Bone marrow smear
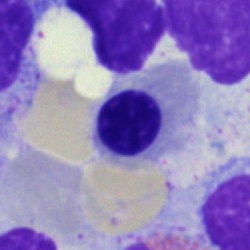
The cell shown is an erythroblast.